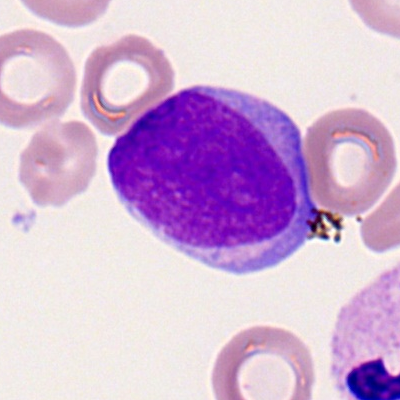
Cell type: myeloid blast.